Peripheral blood film — 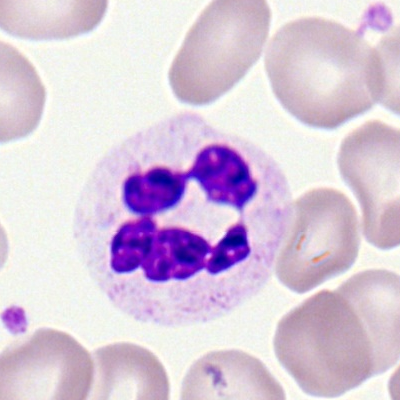

Specimen: peripheral blood film.
Cell: segmented neutrophil.
Lineage: myeloid.